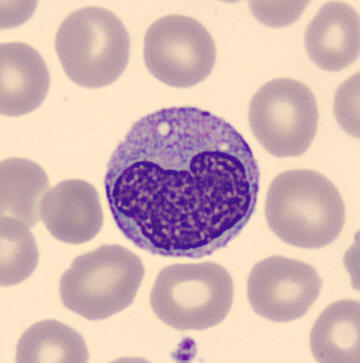

Preparation: Peripheral blood smear.

Morphological class = monocyte.